Bone marrow smear
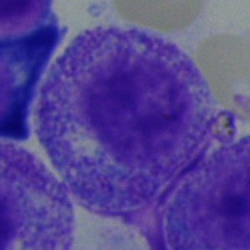The classification is myelocyte.